Romanowsky-stained; peripheral blood smear
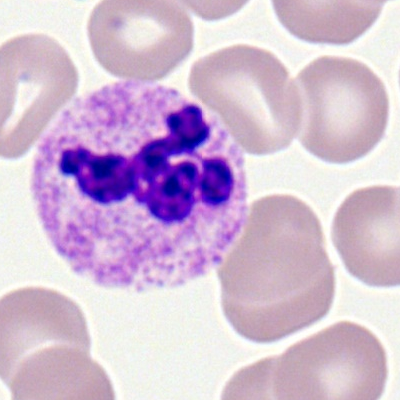Q: What is shown here?
A: A neutrophil (segmented).